40× objective, oil immersion; bone marrow smear; May-Grünwald-Giemsa stain: 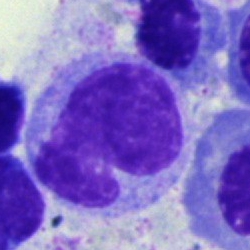
Morphological class: monocyte.